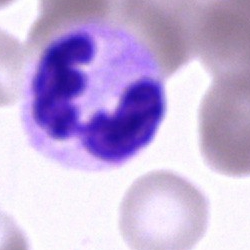
Cell: polymorphonuclear neutrophil.